Bone marrow smear. Cropped around one cell
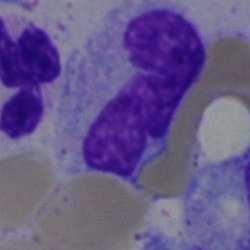 Cell type — band neutrophil.